Bone marrow aspirate smear
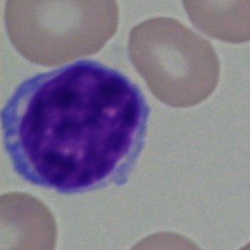
Morphological class: lymphocyte.